Bone marrow aspirate smear · image size 250×250
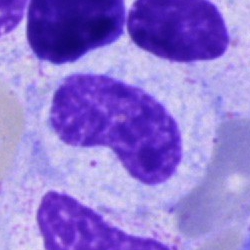

A band neutrophil.